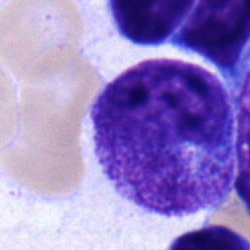
A metamyelocyte.